Bone marrow aspirate smear — 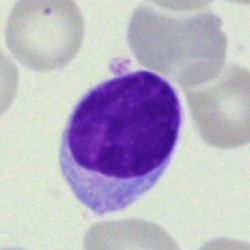Cell — lymphocyte.